Bone marrow smear — 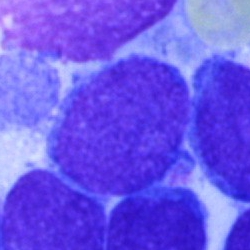

Q: Which cell type is shown here?
A: This is a blast.